250×250. Bone marrow smear: 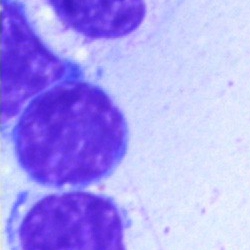

A lymphocyte.